Bone marrow smear:
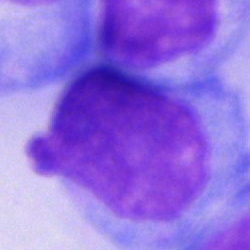 Morphology consistent with a blast cell.